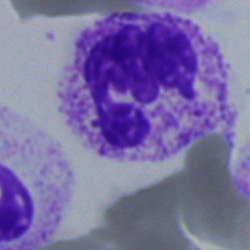

Cell at the center identified as a segmented neutrophil.